Peripheral blood smear; imaged on a CellaVision DM96 analyser; image size 360×363: 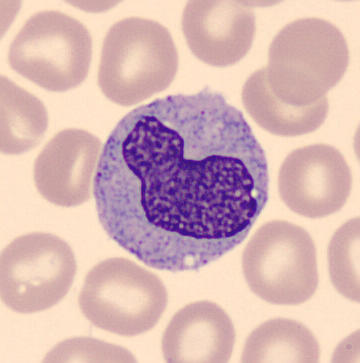This is a monocyte.